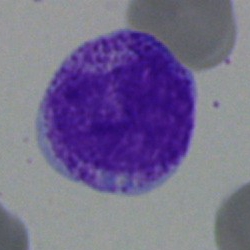 Morphological class: myelocyte.